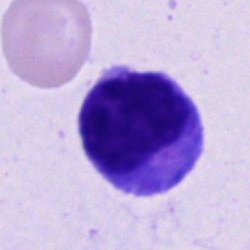

Bone marrow aspirate smear, cell at the center — unidentifiable cell.